Bone marrow smear: 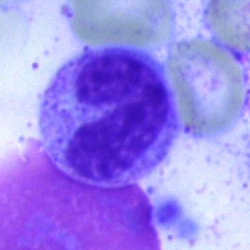
The cell shown is a neutrophil (band).